Bone marrow aspirate smear. Pappenheim-stained: 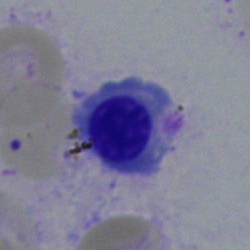 Specimen: bone marrow smear.
Morphological class: normoblast.
Lineage: erythroid.